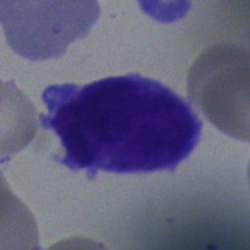

Morphology → blast.